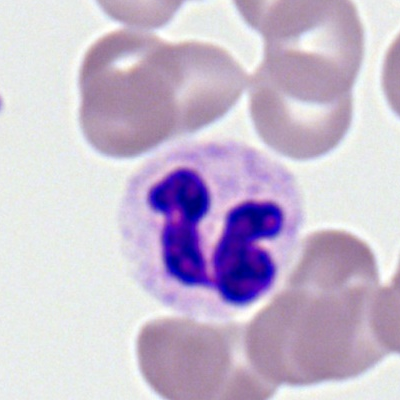 A segmented neutrophil on a peripheral blood smear.